Peripheral blood film · 100× oil immersion — 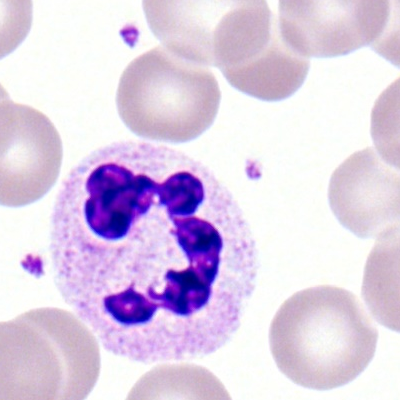

Cell type — neutrophil (segmented).